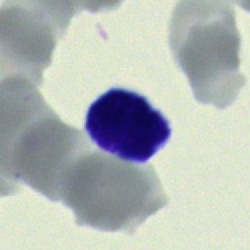Q: What is the morphological classification of this cell?
A: It is a lymphocyte.